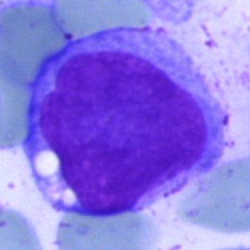
Bone marrow aspirate smear, cell at the center — blast cell.